Bone marrow aspirate smear — 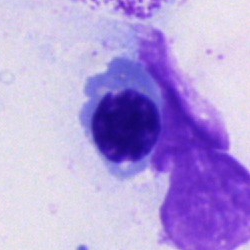

{"cell_type": "normoblast", "lineage": "erythroid"}